Bone marrow smear. May-Grünwald-Giemsa stain.
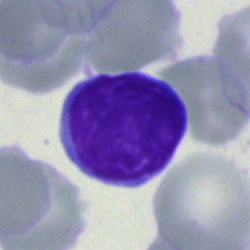

Specimen: bone marrow aspirate smear.
Morphological class: lymphocyte.
Lineage: lymphoid.